Bone marrow aspirate smear — 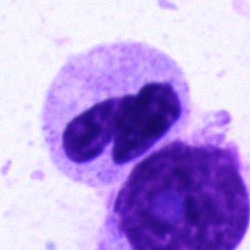

The cell shown is a neutrophil (segmented).